Bone marrow aspirate smear: 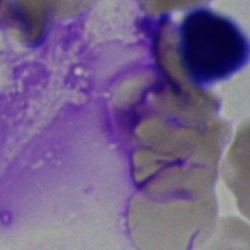

Showing an eosinophilic granulocyte.